Cropped around one cell. Bone marrow smear: 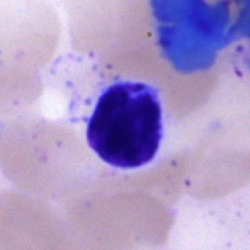

Specimen: bone marrow smear.
Morphological class: lymphocyte.
Lineage: lymphoid.